May-Grünwald-Giemsa/Pappenheim stain. 250×250 px. Bone marrow smear: 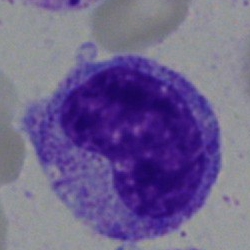 Cell at the center identified as a metamyelocyte.